40× objective, oil immersion · bone marrow aspirate smear · 250×250:
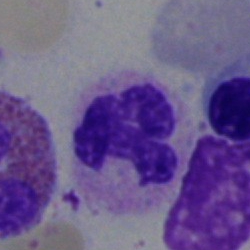The cell shown is a polymorphonuclear neutrophil.